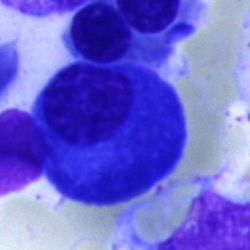Impression → plasma cell.